Bone marrow aspirate smear; 250 by 250 pixels:
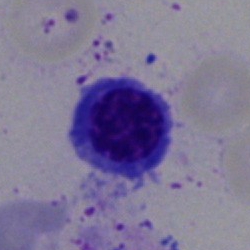 Nucleated red blood cell.